250×250 px. Bone marrow smear:
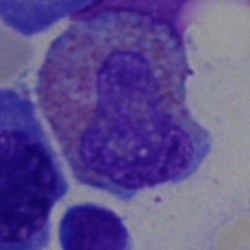 Specimen: bone marrow smear.
Classification: eosinophil.